Bone marrow aspirate smear: 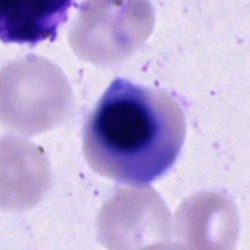 This is a nucleated red cell.